Peripheral blood film — 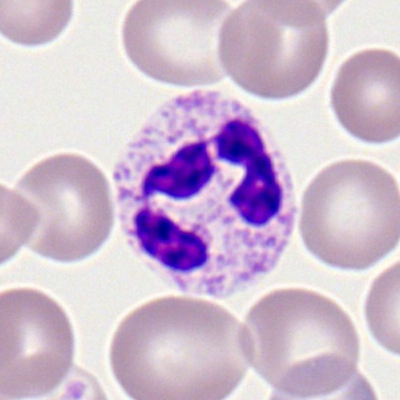 Showing a polymorphonuclear neutrophil.